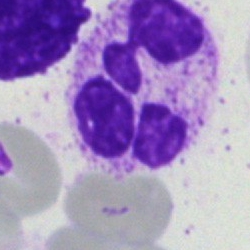 {"cell_type": "neutrophil (segmented)", "lineage": "myeloid"}